Peripheral blood film:
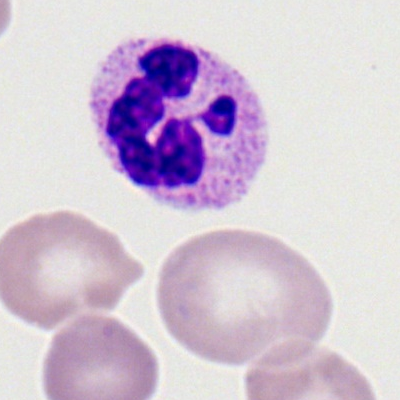
This is a polymorphonuclear neutrophil.